Brightfield, 40× oil-immersion objective; bone marrow smear — 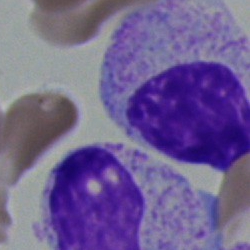 Q: Identify the cell.
A: This is a myelocyte.